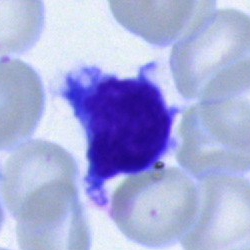

Q: Identify the cell.
A: It is a lymphocyte.